Bone marrow smear.
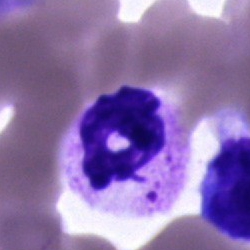Cell — polymorphonuclear neutrophil.